100× oil immersion; peripheral blood film
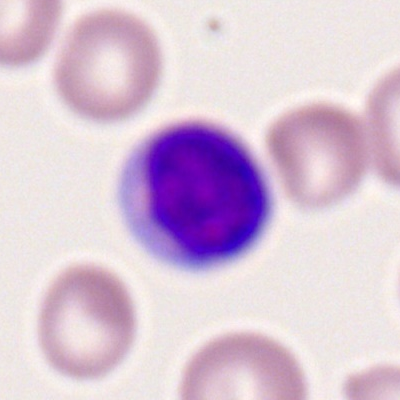
This is a typical lymphocyte.